Field centered on one cell; bone marrow aspirate smear.
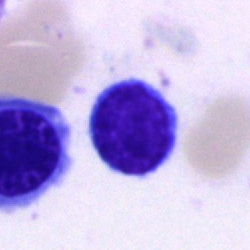 Specimen: bone marrow smear.
Cell: lymphocyte.
Lineage: lymphoid.